Bone marrow smear — 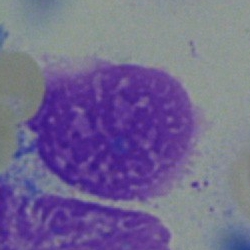Morphological class — artefact.